Bone marrow aspirate smear; 250×250: 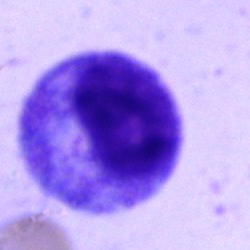

Q: What cell is this?
A: A progranulocyte.